Bone marrow smear: 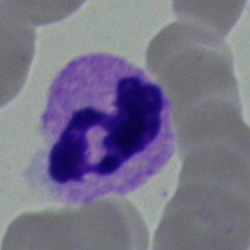
Classification = polymorphonuclear neutrophil.